40× oil immersion; MGG-stained; bone marrow aspirate smear
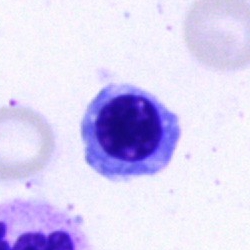 Classification: erythroblast.